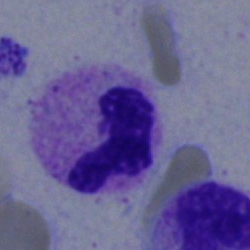
Q: Identify the cell.
A: It is a polymorphonuclear neutrophil.